Single-cell crop · bone marrow smear:
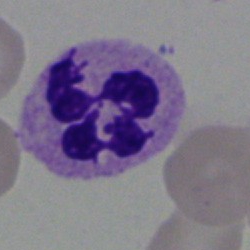

A neutrophil (segmented).